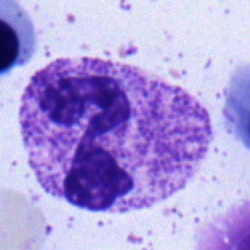Q: What is the morphological classification of this cell?
A: Neutrophil (segmented).